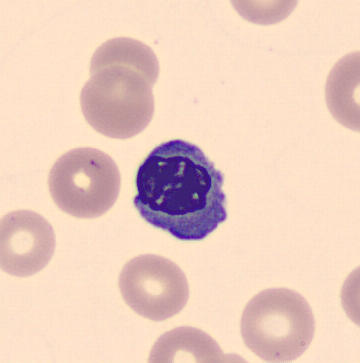
{"cell_type": "nucleated red blood cell", "lineage": "erythroid"}